Bone marrow aspirate smear
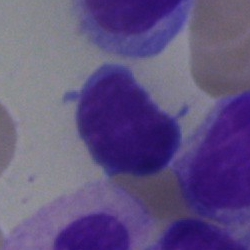 Lymphocyte.